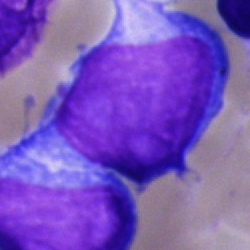 Impression → blast cell.